Cell of interest centered in the field; bone marrow aspirate smear
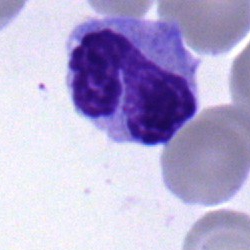
The cell shown is a band-form neutrophil.